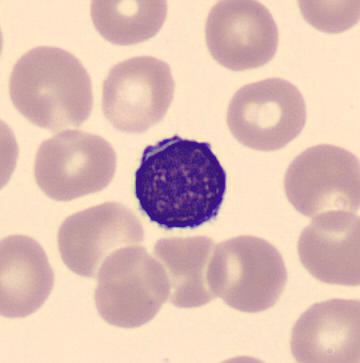 Morphology consistent with a lymphocyte. Image: Peripheral blood smear.